Romanowsky-stained · peripheral blood film.
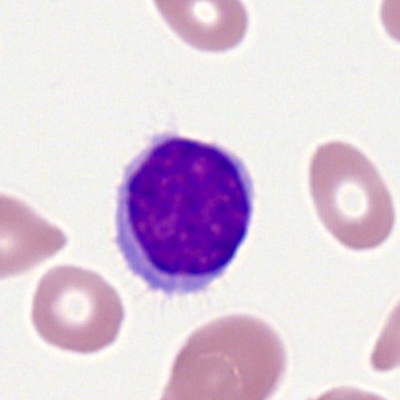

Cell type — typical lymphocyte.